Bone marrow aspirate smear
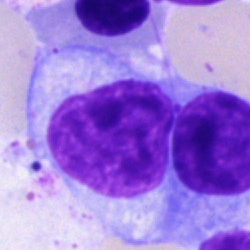Q: Identify the cell.
A: It is a lymphocyte.